Bone marrow aspirate smear
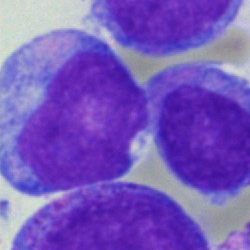

Q: What type of cell is this?
A: It is a blast cell.